Bone marrow aspirate smear. Field centered on one cell. Pappenheim-stained.
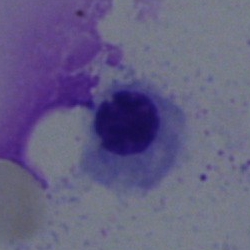
Q: Which cell type is shown here?
A: This is a nucleated red cell.